Bone marrow smear:
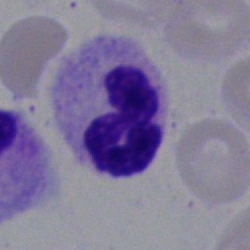
Impression → neutrophil (segmented).